MGG-stained; bone marrow smear:
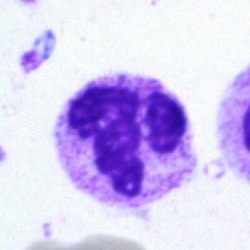
Q: What is the morphological classification of this cell?
A: A neutrophil (segmented).